Bone marrow aspirate smear — 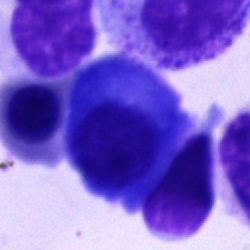

Specimen: bone marrow smear.
Morphological class: plasmacyte.
Lineage: lymphoid.